Bone marrow aspirate smear
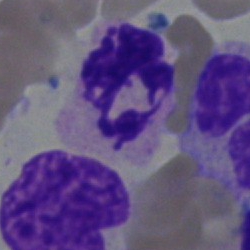 This is a neutrophil (segmented).